Cropped around one cell · MGG-stained · bone marrow smear: 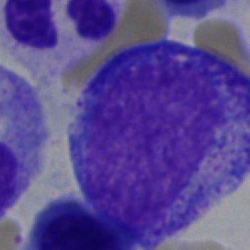

Q: Which cell type is shown here?
A: This is a progranulocyte.